Bone marrow aspirate smear:
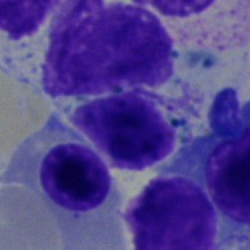

Morphology consistent with an erythroblast.